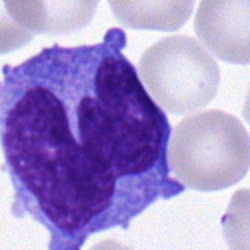Cell type — monocyte.